Peripheral blood smear
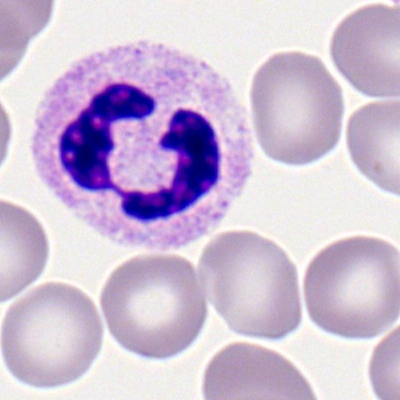Q: What is shown here?
A: It is a segmented neutrophil.